Bone marrow smear
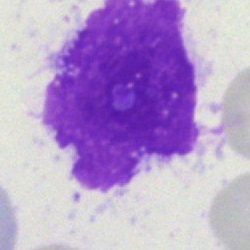Q: What is shown here?
A: This is an artefact.